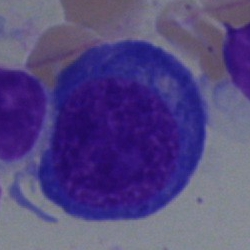Specimen: bone marrow aspirate smear.
Cell: pronormoblast.
Lineage: erythroid.